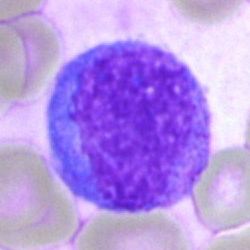Cell at the center identified as a myelocyte.